100× objective, oil immersion. Peripheral blood film:
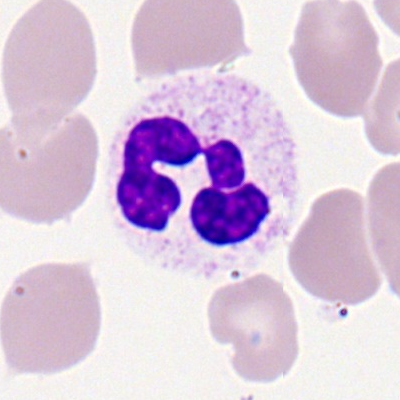

Cell: neutrophil (segmented).